Bone marrow smear; cell of interest centered in the field; MGG-stained
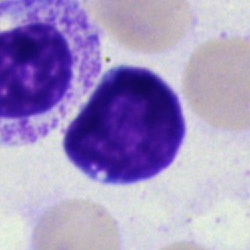

Morphology consistent with a lymphocyte.